Bone marrow smear — 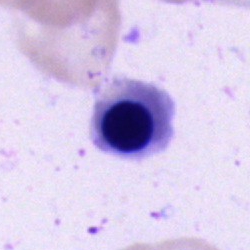
Specimen: bone marrow smear.
Cell type: normoblast.
Lineage: erythroid.